Bone marrow aspirate smear:
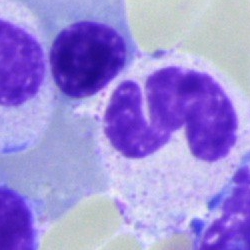
{"cell_type": "segmented neutrophil", "lineage": "myeloid"}